Pappenheim-stained. Bone marrow smear. Image size 250×250.
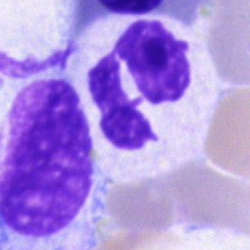Q: Which cell type is shown here?
A: Neutrophil (segmented).